Bone marrow smear
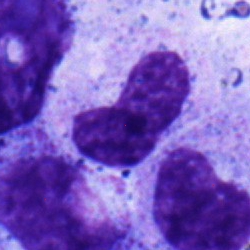

This is a metamyelocyte.